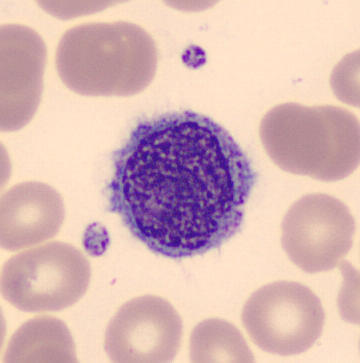

Q: Identify the cell.
A: A monocyte. Peripheral blood film.